Bone marrow smear · image size 250×250 · single-cell crop.
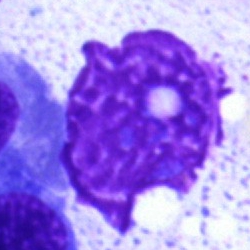
Morphology → artifact.